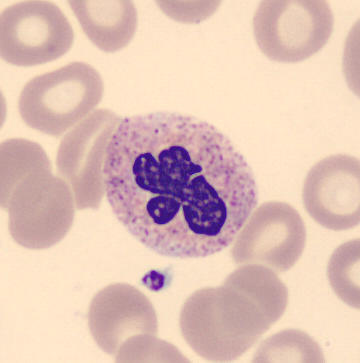The classification is segmented neutrophil. Peripheral blood film.